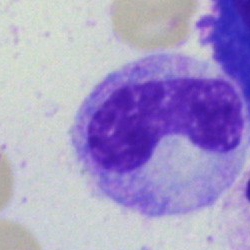
Impression — band neutrophil.